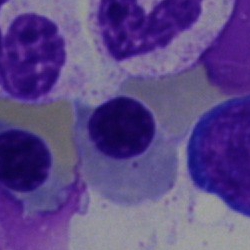

A nucleated red cell on a bone marrow smear.